Bone marrow smear.
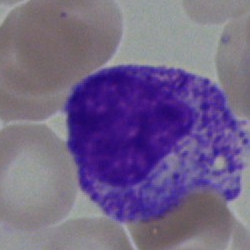

Q: What type of cell is this?
A: This is a myelocyte.